Bone marrow aspirate smear — 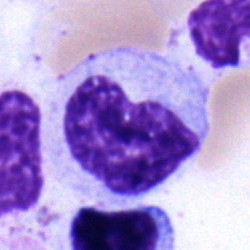 Showing a metamyelocyte.